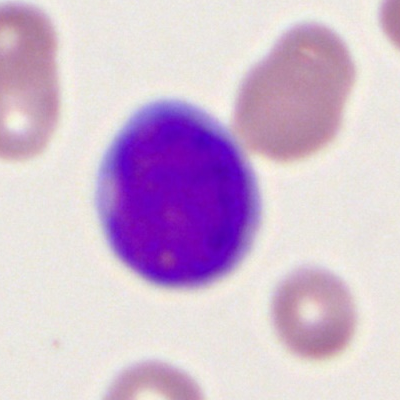Peripheral blood film, cell at the center — myeloblast.